Peripheral blood film — 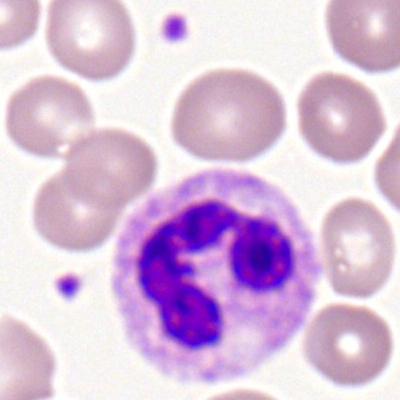 Morphology consistent with a neutrophil (segmented).